Cell of interest centered in the field; 250 by 250 pixels; bone marrow aspirate smear: 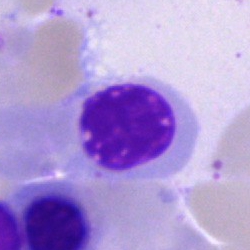

Nucleated red blood cell.